Single-cell crop. Peripheral blood smear
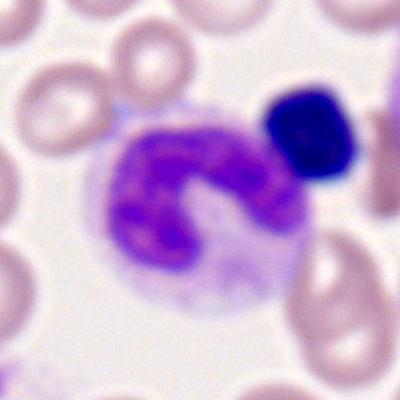

Q: What is the morphological classification of this cell?
A: A neutrophil (band).